Peripheral blood smear
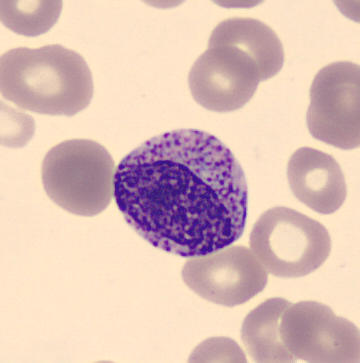
Specimen: peripheral blood smear.
Cell type: myelocyte.
Lineage: myeloid.